Bone marrow smear — 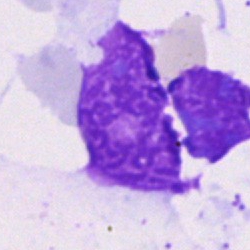

Morphology — artifact.